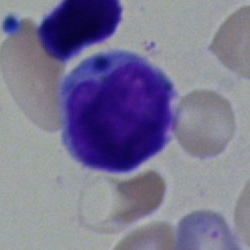 A lymphocyte on a bone marrow smear.